Bone marrow smear — 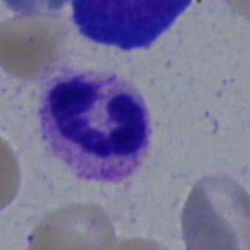
Q: Which cell type is shown here?
A: A polymorphonuclear neutrophil.